Bone marrow smear · image size 250×250 · brightfield microscopy, 40× oil immersion: 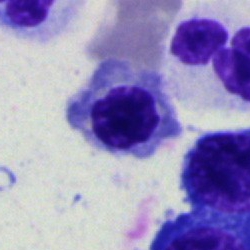
Classification = normoblast.